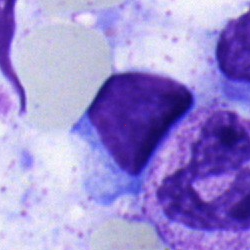 Q: What type of cell is this?
A: This is a lymphocyte.